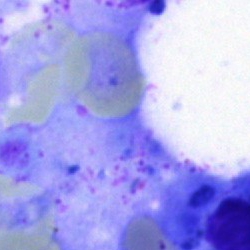

{"cell_type": "artefact"}